Bone marrow aspirate smear:
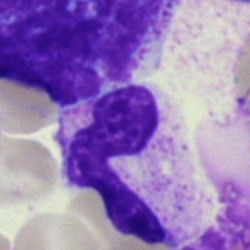Specimen: bone marrow smear.
Morphological class: polymorphonuclear neutrophil.
Lineage: myeloid.